Bone marrow aspirate smear · Pappenheim-stained — 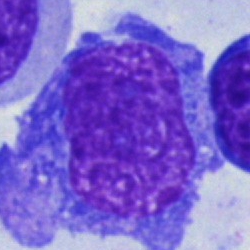

Showing a blast cell.